Bone marrow smear — 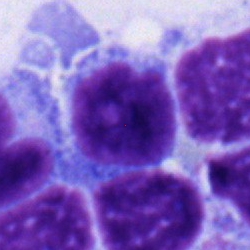Showing a lymphocyte.